40× oil immersion · single-cell crop · bone marrow aspirate smear — 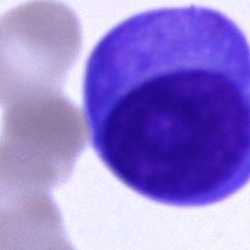

Morphological class: plasmacyte.